Bone marrow smear
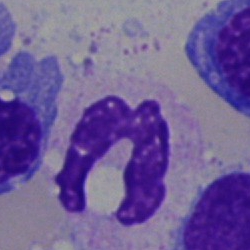
{"cell_type": "polymorphonuclear neutrophil", "lineage": "myeloid"}